Bone marrow smear:
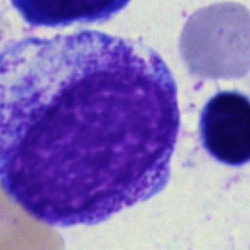

Impression → progranulocyte.